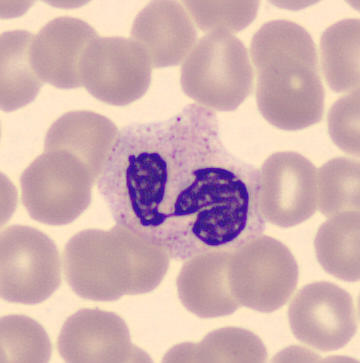A neutrophil (segmented).